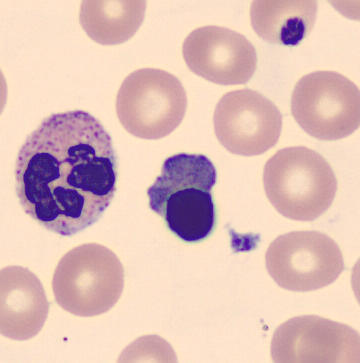Peripheral blood smear. Morphology — nucleated red cell.